Bone marrow smear
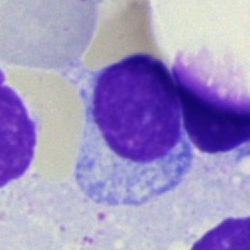 Cell = lymphocyte.